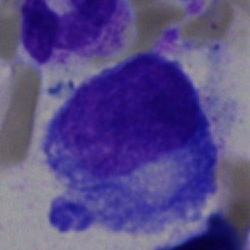 Q: What cell is this?
A: A promyelocyte.